Bone marrow smear — 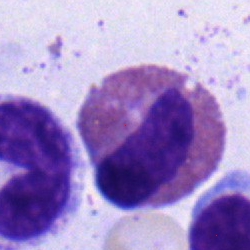 Cell type: eosinophil.